Bone marrow smear — 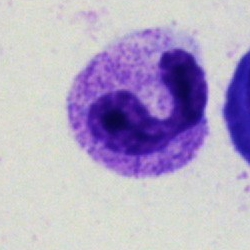
This is a polymorphonuclear neutrophil.